Bone marrow aspirate smear: 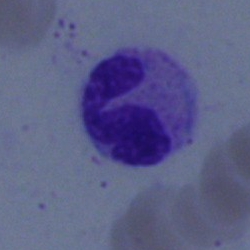

Morphological class — neutrophil (segmented).